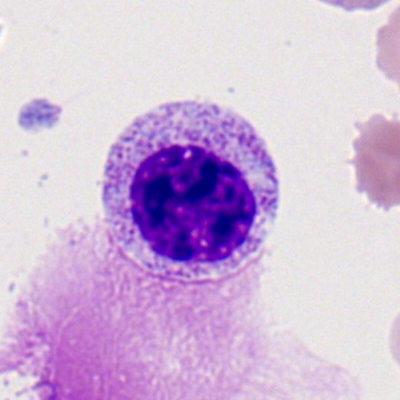
Q: Which cell type is shown here?
A: A myelocyte.